Bone marrow smear — 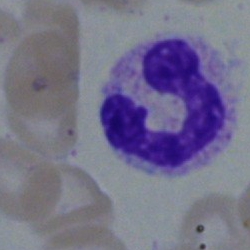
The cell shown is a polymorphonuclear neutrophil.